250×250 px; bone marrow aspirate smear
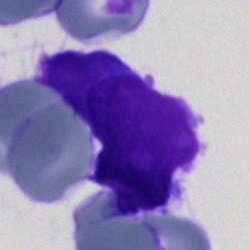

This is a blast cell.